Bone marrow aspirate smear.
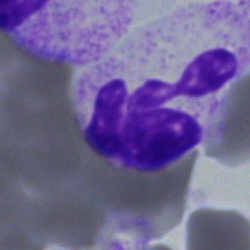 Neutrophil (segmented).